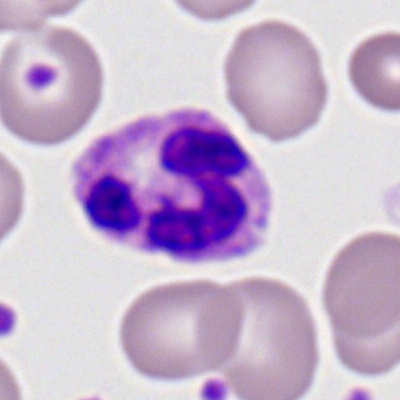
Cell = segmented neutrophil.